Bone marrow smear; cell of interest centered in the field.
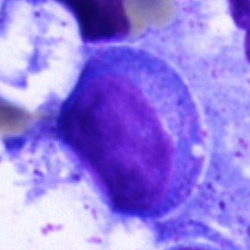 Classification — blast.